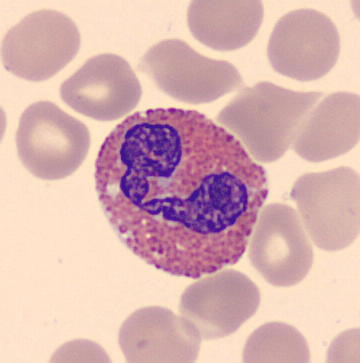 Peripheral blood smear · 360×363 · field centered on one cell.

The cell shown is an eosinophilic granulocyte.